Bone marrow smear: 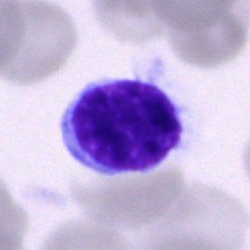Q: What is the morphological classification of this cell?
A: This is a lymphocyte.